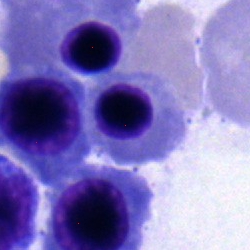 Bone marrow aspirate smear, cell at the center — erythroblast.